Pappenheim-stained. Bone marrow aspirate smear — 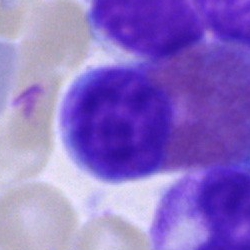Classification = eosinophil.